Bone marrow aspirate smear
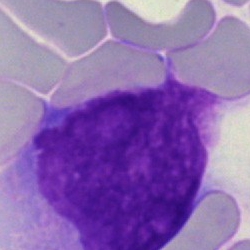
Morphological class — blast cell.